Peripheral blood smear: 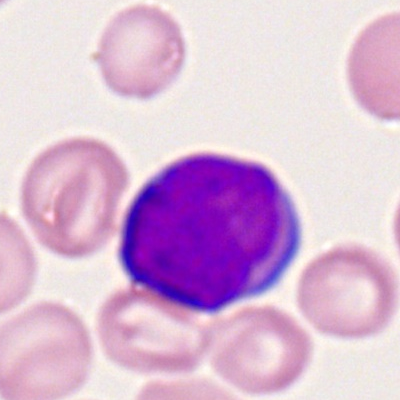

Q: Identify the cell.
A: Myeloid blast.